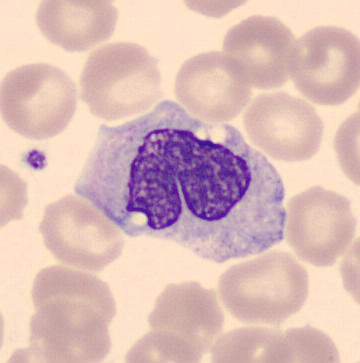Q: Which cell type is shown here?
A: This is a monocyte.
Preparation: 360×363 px · peripheral blood smear.